Bone marrow smear. May-Grünwald-Giemsa/Pappenheim stain. Image size 250×250
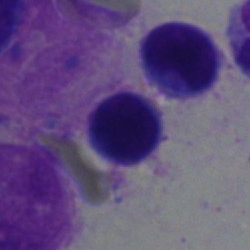 A lymphocyte.